Bone marrow aspirate smear: 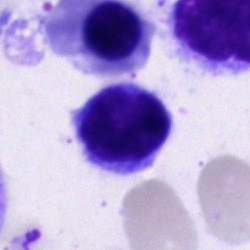

Q: What is the morphological classification of this cell?
A: Lymphocyte.